Bone marrow aspirate smear — 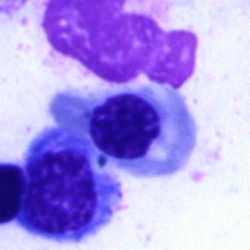
A nucleated red blood cell.